Bone marrow smear — 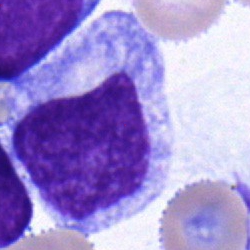
The cell shown is a progranulocyte.